Single-cell crop; bone marrow smear; 250 by 250 pixels
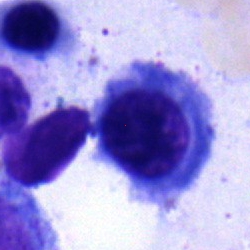
Q: What is shown here?
A: A nucleated red cell.